Bone marrow smear. 40× oil immersion.
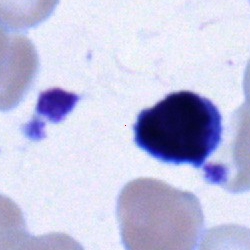 Showing a lymphocyte.